May-Grünwald-Giemsa/Pappenheim stain; bone marrow smear:
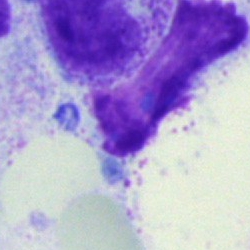 Cell type — artefact.